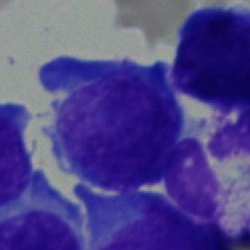

Cell type — blast.